Bone marrow aspirate smear; May-Grünwald-Giemsa stain
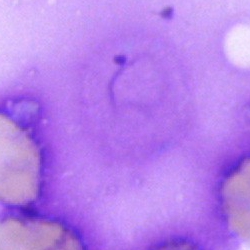

Cell — artifact.